Bone marrow aspirate smear; 250×250: 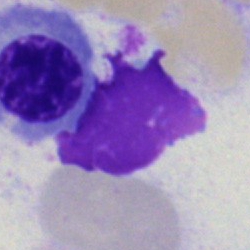 Specimen: bone marrow aspirate smear.
Morphological class: nucleated red blood cell.